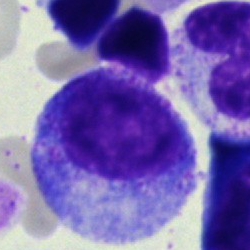
Q: Identify the cell.
A: This is a promyelocyte.